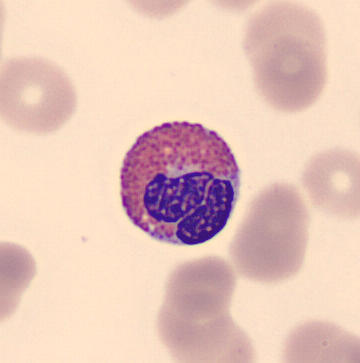Specimen: peripheral blood smear.
Cell type: eosinophilic granulocyte.